Bone marrow smear
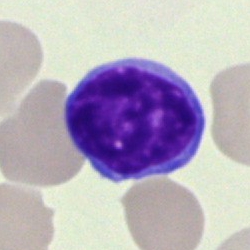

Specimen: bone marrow smear.
Morphological class: lymphocyte.